250 by 250 pixels. Bone marrow aspirate smear: 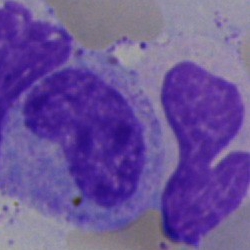

This is a metamyelocyte.